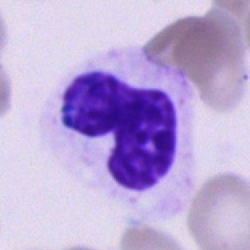Impression — band neutrophil.